Bone marrow smear.
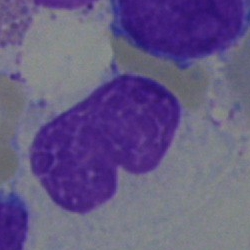 The cell type is artifact.